Brightfield microscopy, 40× oil immersion; bone marrow aspirate smear — 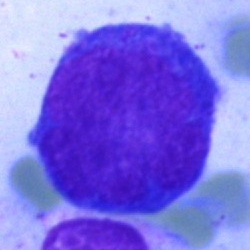
The cell type is proerythroblast.